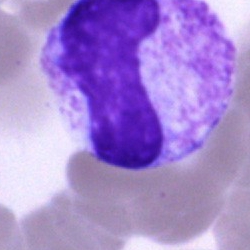

Q: Which cell type is shown here?
A: A stab cell.